May-Grünwald-Giemsa stain; bone marrow smear; cropped around one cell:
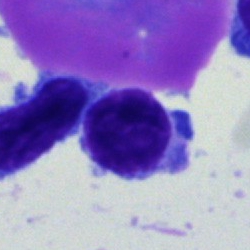 {"cell_type": "lymphocyte", "lineage": "lymphoid"}